Bone marrow smear. Pappenheim-stained
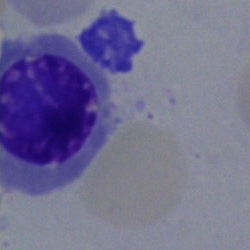Morphology consistent with a nucleated red cell.